Romanowsky stain; peripheral blood smear; image size 400×400
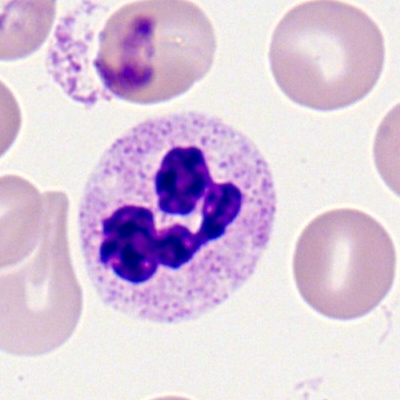The morphological class is segmented neutrophil.